Bone marrow smear.
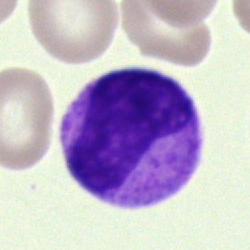Cell: unidentifiable cell.